Bone marrow smear.
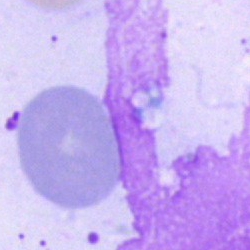The classification is artifact.